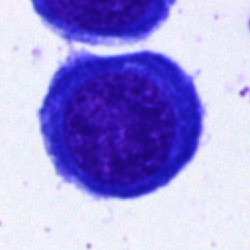Nucleated red cell.